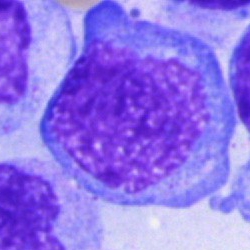 Bone marrow aspirate smear, cell at the center — blast.